MGG-stained; brightfield, 40× oil-immersion objective; bone marrow aspirate smear
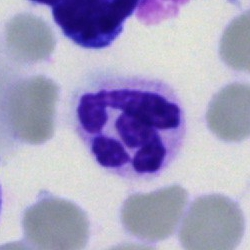

Specimen: bone marrow aspirate smear.
Morphological class: neutrophil (segmented).
Lineage: myeloid.